250×250; bone marrow smear
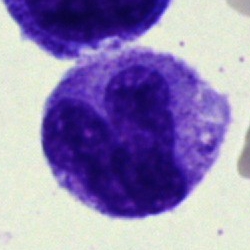
Cell type = monocyte.